Bone marrow aspirate smear
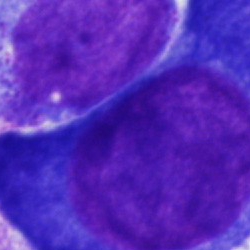 Q: Which cell type is shown here?
A: It is a pronormoblast.